Bone marrow aspirate smear. Brightfield, 40× oil-immersion objective — 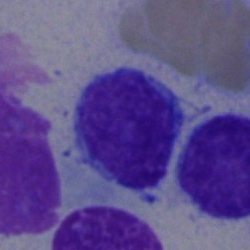 Cell type — lymphocyte.